Brightfield microscopy, 40× oil immersion · 250 by 250 pixels · bone marrow aspirate smear — 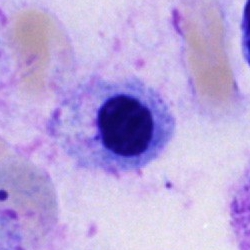
Impression — erythroblast.